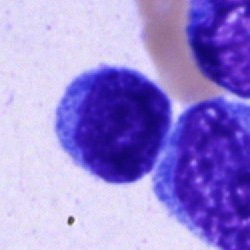

Q: Identify the cell.
A: This is a blast.